Peripheral blood film · 400×400: 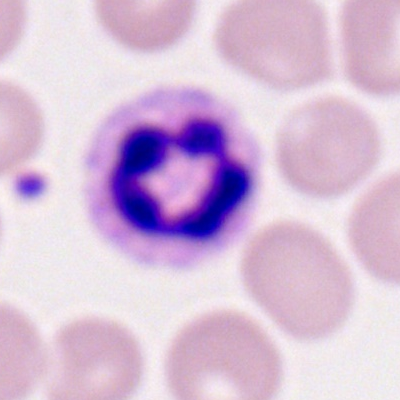
Morphological class = polymorphonuclear neutrophil.